Bone marrow aspirate smear
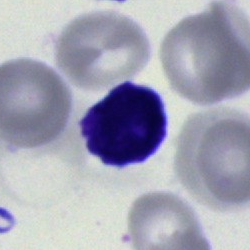 A blast.